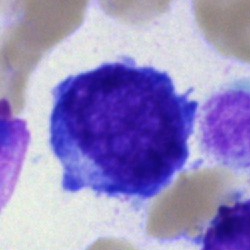 Classification: immature lymphocyte.